Bone marrow aspirate smear:
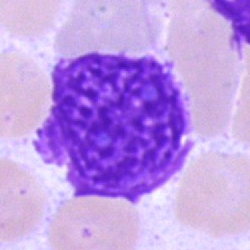 Cell at the center identified as an artefact.